Bone marrow smear — 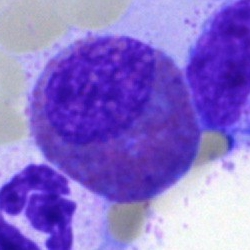
Q: What type of cell is this?
A: This is an eosinophil.